Brightfield, 40× oil-immersion objective. Bone marrow aspirate smear:
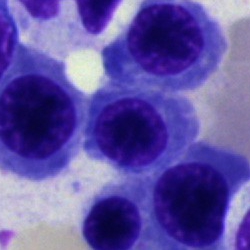
Morphology consistent with an erythroblast.